Peripheral blood smear — 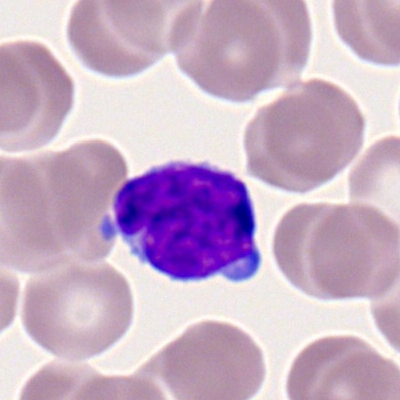 Classification = lymphocyte.